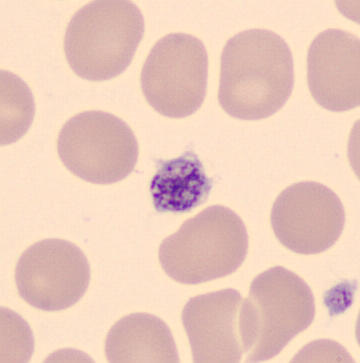Classification — platelet. Image: Peripheral blood smear.